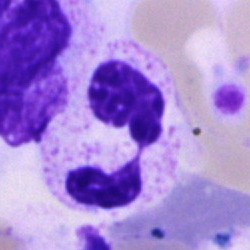Specimen: bone marrow aspirate smear.
Classification: segmented neutrophil.